Bone marrow aspirate smear.
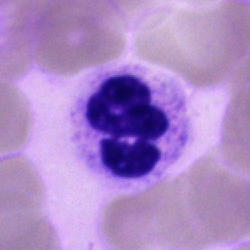Morphology consistent with a segmented neutrophil.